Bone marrow smear: 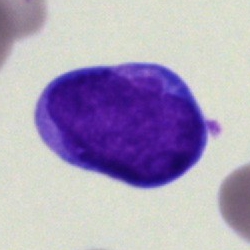 Morphological class — blast.